Cell of interest centered in the field. Peripheral blood smear — 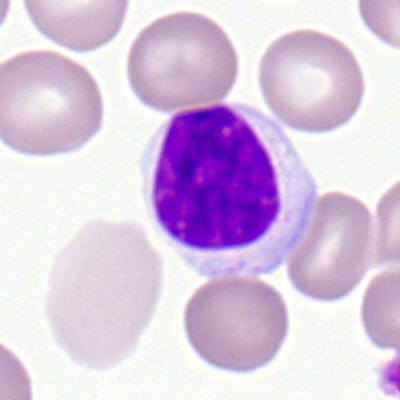 Q: What cell is this?
A: Typical lymphocyte.